Romanowsky-stained. Peripheral blood film:
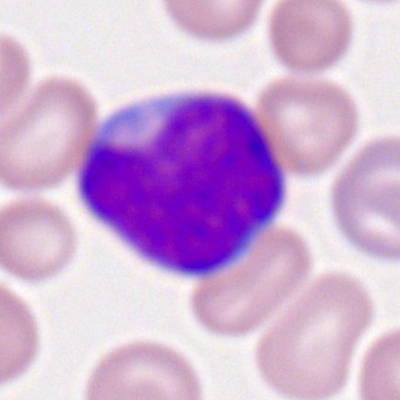

Showing a myeloblast.